Bone marrow aspirate smear; cropped around one cell — 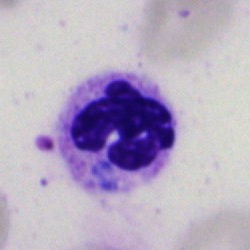
Q: What type of cell is this?
A: It is a segmented neutrophil.